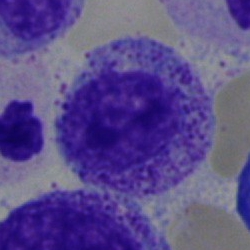 Q: What is shown here?
A: It is a myelocyte.